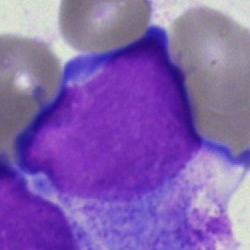Blast.